250×250. May-Grünwald-Giemsa/Pappenheim stain. Bone marrow smear
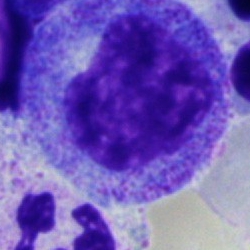 Specimen: bone marrow smear.
Morphological class: promyelocyte.
Lineage: myeloid.